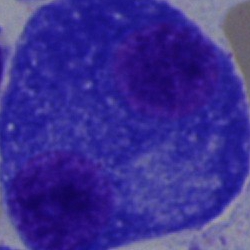 Impression — plasma cell.